May-Grünwald-Giemsa stain. Bone marrow aspirate smear. 250×250 px — 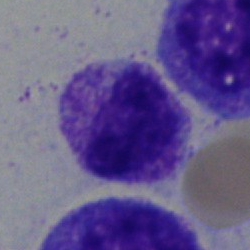

Q: What is the morphological classification of this cell?
A: This is a myelocyte.